Single-cell crop. Bone marrow aspirate smear:
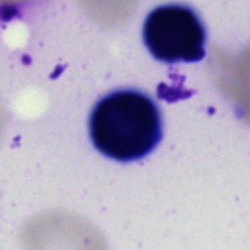Q: What is shown here?
A: It is an artifact.